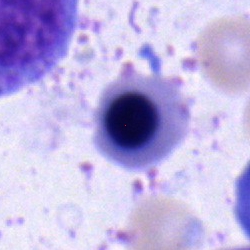 Cell type = nucleated red cell.